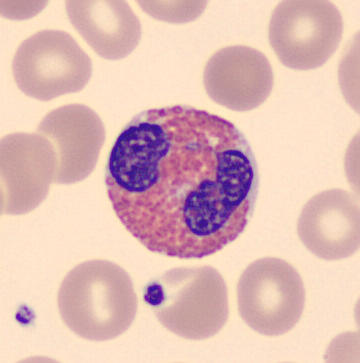

Field centered on one cell. Peripheral blood smear.
The morphological class is eosinophil.